Field centered on one cell; bone marrow smear; MGG-stained: 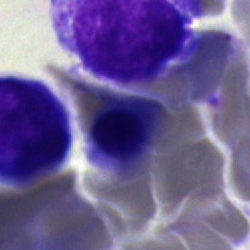

Q: What type of cell is this?
A: This is a nucleated red cell.